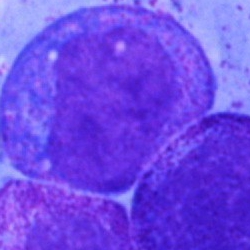
Cell at the center identified as a progranulocyte.